Bone marrow smear: 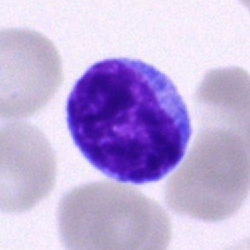

Q: What is the morphological classification of this cell?
A: A lymphocyte.